Bone marrow smear — 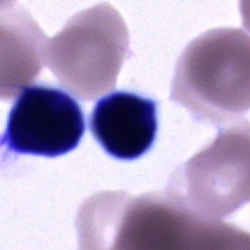Impression — unidentifiable cell.